Bone marrow smear
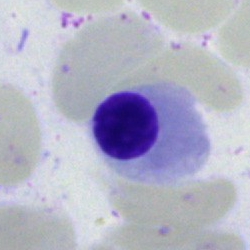 Nucleated red cell.